Bone marrow aspirate smear · brightfield microscopy, 40× oil immersion · 250 by 250 pixels
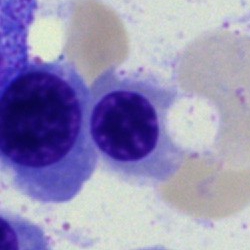
Classification = nucleated red blood cell.